Bone marrow aspirate smear. May-Grünwald-Giemsa/Pappenheim stain — 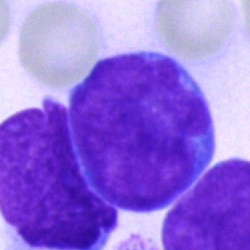 The classification is blast cell.